Bone marrow smear
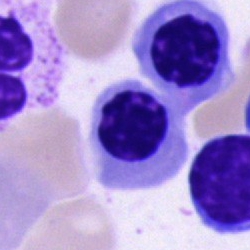

Erythroblast.